Bone marrow smear. Single-cell crop — 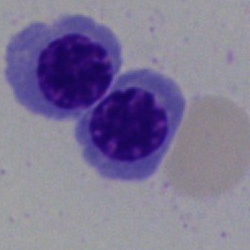Normoblast.